Bone marrow aspirate smear.
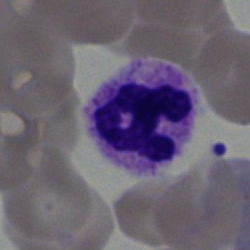 {"cell_type": "segmented neutrophil"}